May-Grünwald-Giemsa/Pappenheim stain · bone marrow aspirate smear
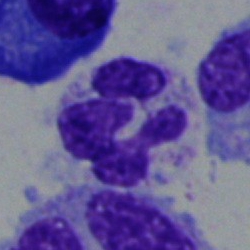 The classification is segmented neutrophil.